Bone marrow smear; 250×250 px; brightfield, 40× oil-immersion objective:
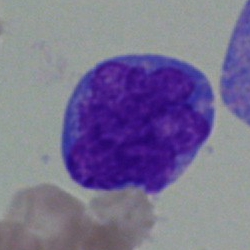Morphology — blast cell.